Brightfield, 40× oil-immersion objective; May-Grünwald-Giemsa/Pappenheim stain; bone marrow aspirate smear
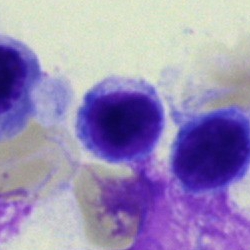
Q: Identify the cell.
A: A lymphocyte.